Single-cell crop · bone marrow aspirate smear · 40× objective, oil immersion:
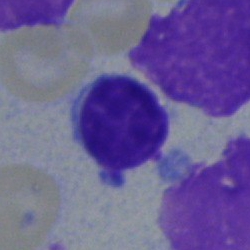 Cell type: lymphocyte.